Bone marrow smear
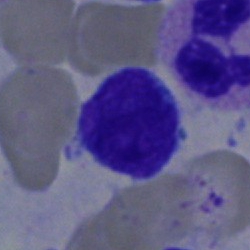 Cell — lymphocyte.